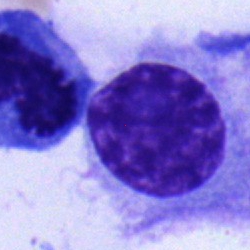

Cell — plasma cell.